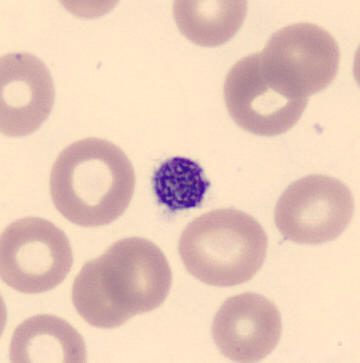

CellaVision DM96 · peripheral blood smear.
A platelet (thrombocyte).